Bone marrow aspirate smear.
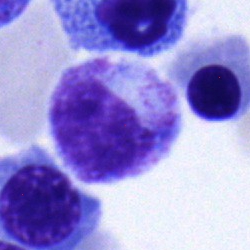

Specimen: bone marrow smear.
Classification: myelocyte.
Lineage: myeloid.